Bone marrow aspirate smear.
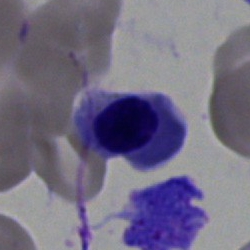The cell is nucleated red cell.